Bone marrow aspirate smear — 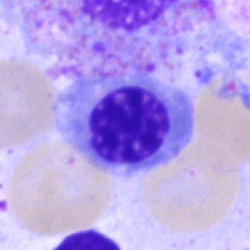

Specimen: bone marrow aspirate smear.
Cell: erythroblast.